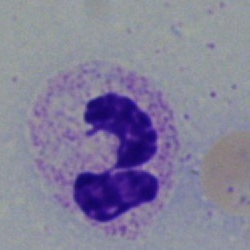

The cell is neutrophil (segmented).